250 by 250 pixels · bone marrow smear:
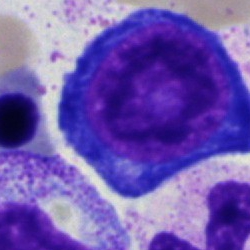Morphology → pronormoblast.